Bone marrow smear — 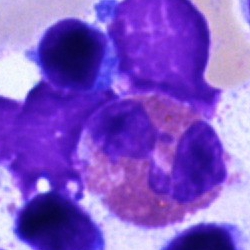
Classification — eosinophil.